Bone marrow aspirate smear — 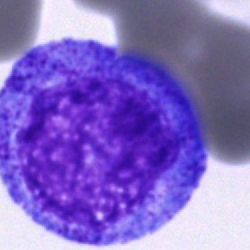Q: What cell is this?
A: This is a progranulocyte.